100× oil immersion. Single-cell crop. Peripheral blood smear.
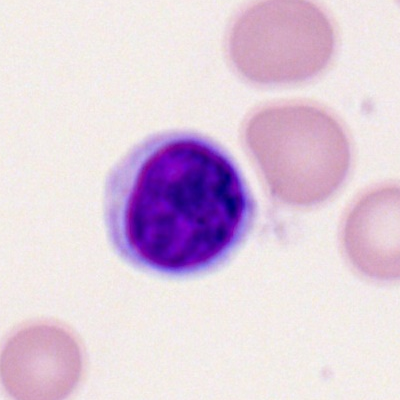 The cell shown is a lymphocyte.